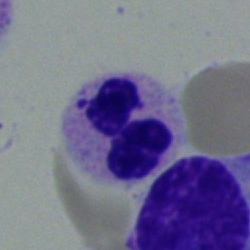

Bone marrow aspirate smear, cell at the center — segmented neutrophil.